Bone marrow smear:
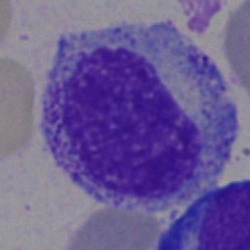

Q: Which cell type is shown here?
A: A promyelocyte.